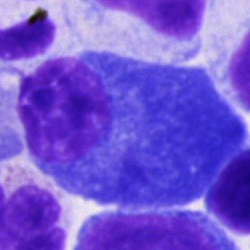

Q: Identify the cell.
A: Plasmacyte.